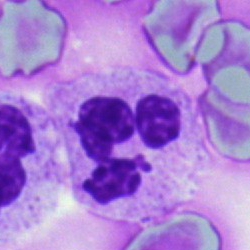

Q: What cell is this?
A: It is a neutrophil (segmented).